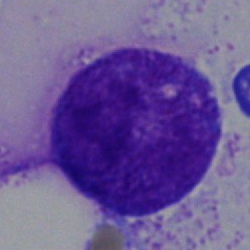Morphology consistent with a promyelocyte.